MGG-stained · bone marrow aspirate smear
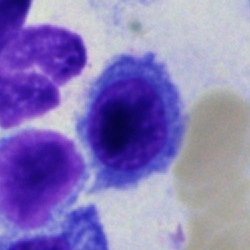

Erythroblast.